250×250 px; bone marrow smear:
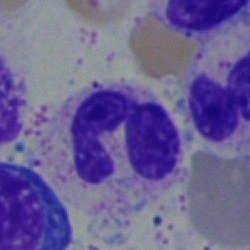

The cell type is segmented neutrophil.